Brightfield, 40× oil-immersion objective; May-Grünwald-Giemsa stain; bone marrow aspirate smear:
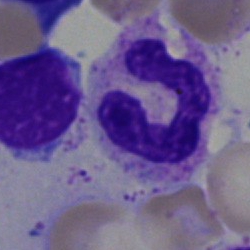Impression → polymorphonuclear neutrophil.